Bone marrow smear; cropped around one cell; 40× objective, oil immersion
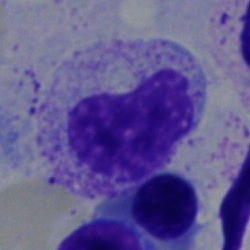 Q: What is the morphological classification of this cell?
A: This is a metamyelocyte.